Peripheral blood film — 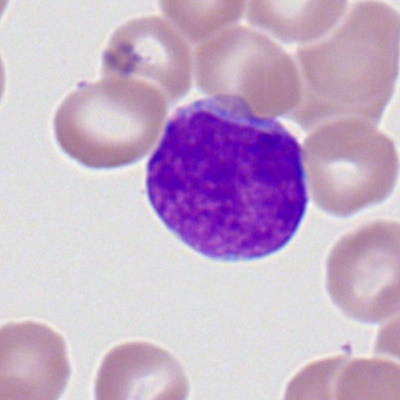Q: What type of cell is this?
A: Myeloblast.